Pappenheim-stained. Bone marrow smear — 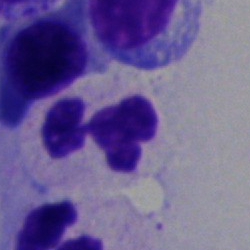
Morphology → polymorphonuclear neutrophil.